Bone marrow smear: 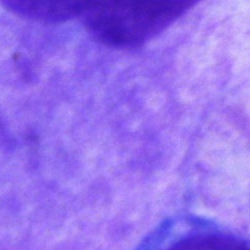Cell: artifact.